Brightfield, 40× oil-immersion objective; bone marrow aspirate smear; single-cell crop
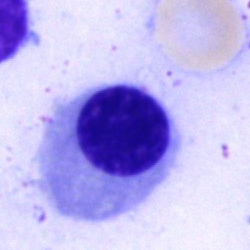Morphology consistent with a nucleated red cell.